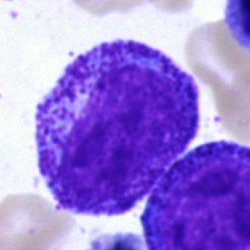{"cell_type": "progranulocyte"}